Bone marrow smear — 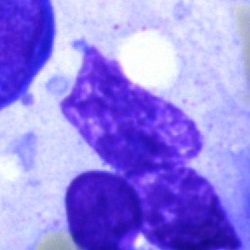
Classification — artifact.